Bone marrow aspirate smear
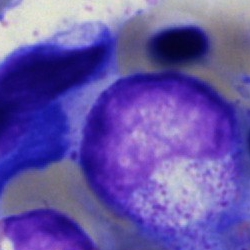 Cell at the center identified as a metamyelocyte.